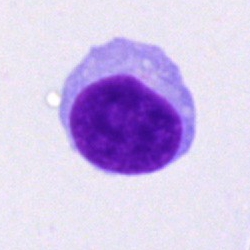Q: Identify the cell.
A: This is a lymphocyte.